Bone marrow smear. 40× objective, oil immersion: 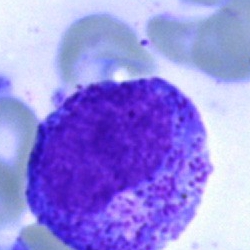Impression → progranulocyte.